Bone marrow aspirate smear
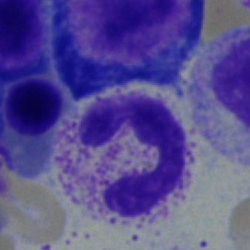
Q: Identify the cell.
A: A polymorphonuclear neutrophil.